Bone marrow smear: 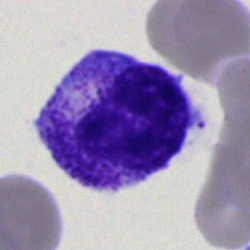 Showing a myelocyte.